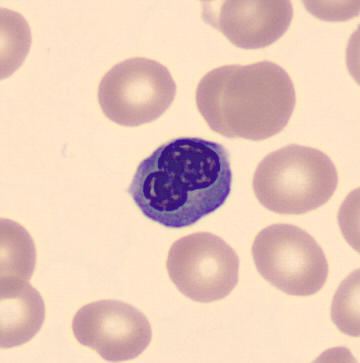
Nucleated red cell. Peripheral blood film.